Peripheral blood smear:
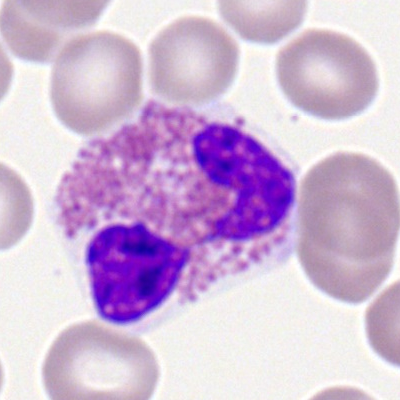

Specimen: peripheral blood film.
Cell: eosinophilic granulocyte.